250×250 px; bone marrow smear — 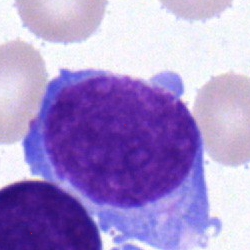
Impression → blast cell.